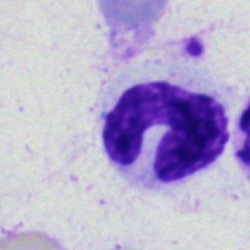The cell is band neutrophil.